Peripheral blood film: 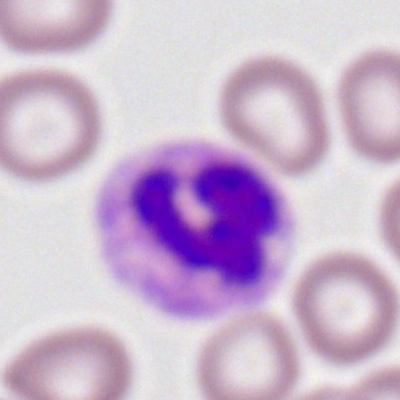

Showing a polymorphonuclear neutrophil.